Bone marrow smear:
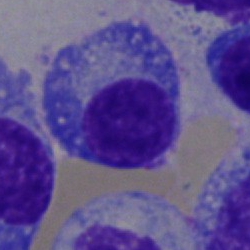
Q: Which cell type is shown here?
A: A plasma cell.